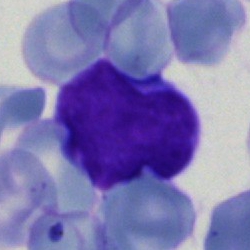
Q: What cell is this?
A: This is a blast.